Cell of interest centered in the field. Bone marrow smear — 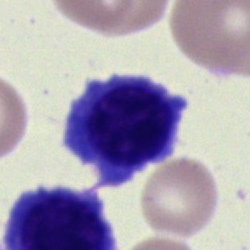 Q: What is the morphological classification of this cell?
A: A nucleated red cell.